Bone marrow aspirate smear. Cell of interest centered in the field: 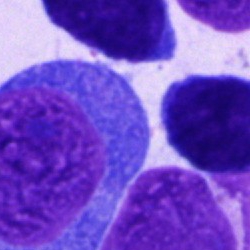
This is an unidentifiable cell.